Bone marrow smear · May-Grünwald-Giemsa stain
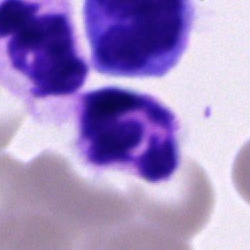

Morphology consistent with a segmented neutrophil.